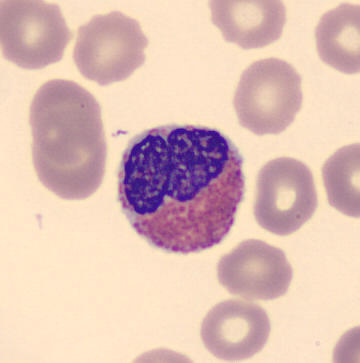

The morphological class is eosinophil. 360×363 px; peripheral blood film.